Bone marrow aspirate smear: 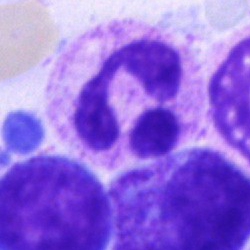Showing a segmented neutrophil.